Field centered on one cell; bone marrow aspirate smear: 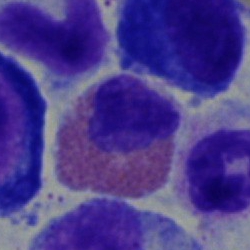 Cell type = eosinophilic granulocyte.